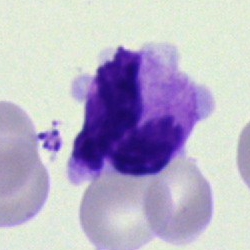 Specimen: bone marrow aspirate smear.
Cell type: segmented neutrophil.
Lineage: myeloid.